250×250 px. Single-cell crop. Bone marrow smear: 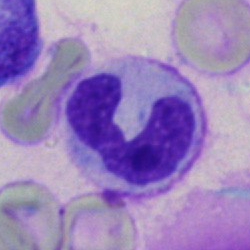
Cell at the center identified as a polymorphonuclear neutrophil.